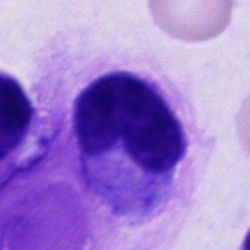
Impression → unidentifiable cell.